Bone marrow aspirate smear: 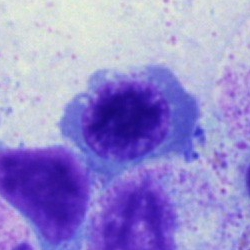 Cell at the center identified as an erythroblast.